Peripheral blood film · 400 by 400 pixels.
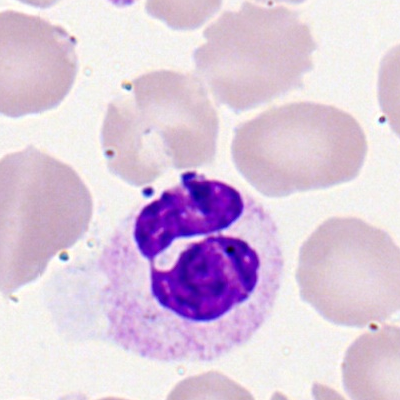 Q: What is shown here?
A: This is a polymorphonuclear neutrophil.